Bone marrow aspirate smear: 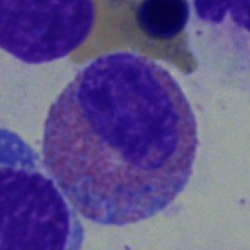

Impression → eosinophil.